May-Grünwald-Giemsa/Pappenheim stain · bone marrow smear.
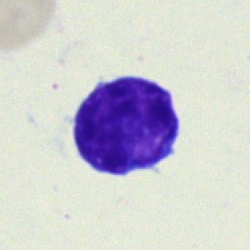Morphological class: lymphocyte.